Bone marrow aspirate smear.
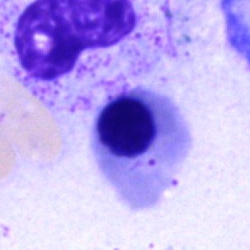 The classification is nucleated red blood cell.